Bone marrow smear: 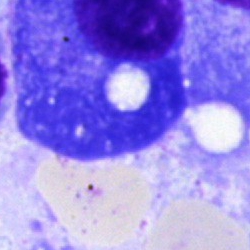 A plasmacyte.